Bone marrow aspirate smear. May-Grünwald-Giemsa/Pappenheim stain — 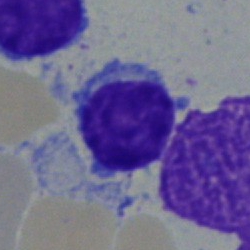

Showing a lymphocyte.